Single-cell crop. Bone marrow aspirate smear. May-Grünwald-Giemsa/Pappenheim stain
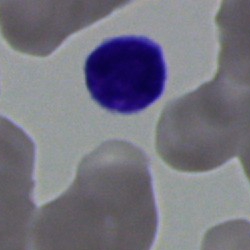The cell is lymphocyte.